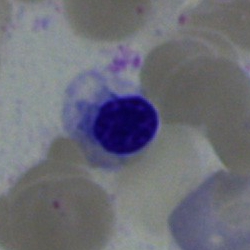

Single-cell crop from a bone marrow smear: erythroblast.